Bone marrow smear — 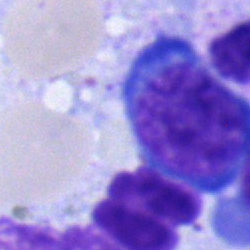

Cell = erythroblast.